Peripheral blood smear — 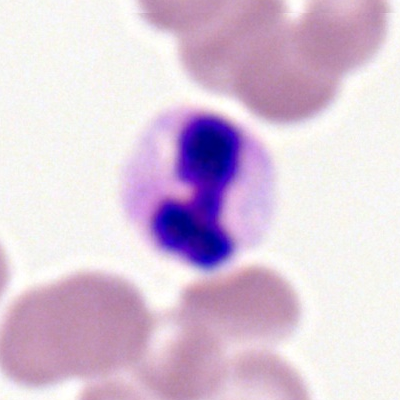
Q: What cell is this?
A: A neutrophil (segmented).